Peripheral blood smear; 100× objective, oil immersion
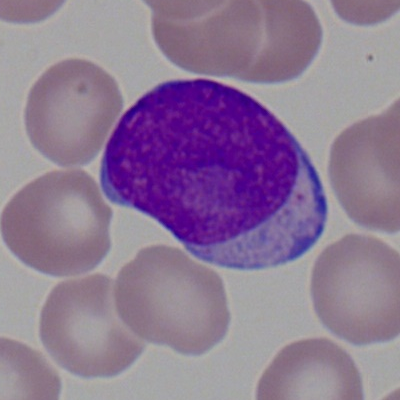

Impression → myeloid blast.